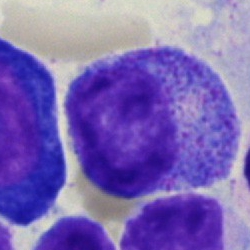

Single-cell crop from a bone marrow smear: promyelocyte.